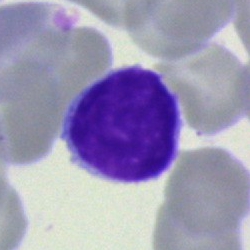Morphology consistent with a lymphocyte.